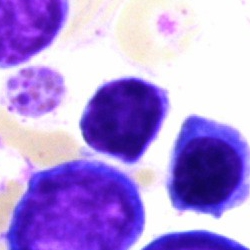

Showing an erythroblast.